Single-cell crop; bone marrow aspirate smear
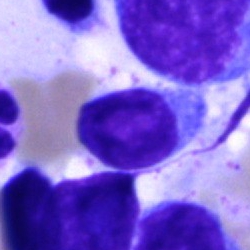Morphology consistent with a lymphocyte.